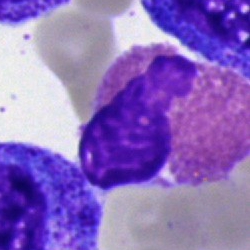Impression — eosinophil.